Bone marrow aspirate smear
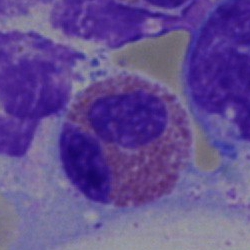

The cell shown is an eosinophilic granulocyte.